Bone marrow aspirate smear: 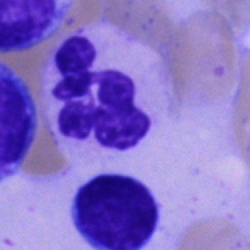The classification is neutrophil (segmented).